Peripheral blood film:
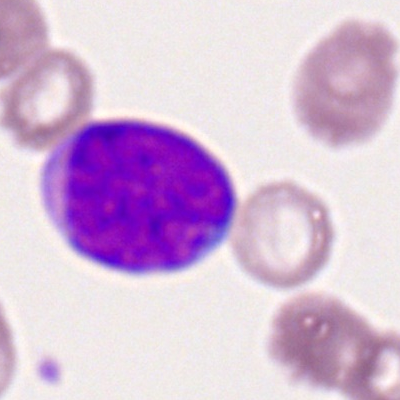
Specimen: peripheral blood film.
Cell type: myeloid blast.
Lineage: myeloid.